Bone marrow aspirate smear
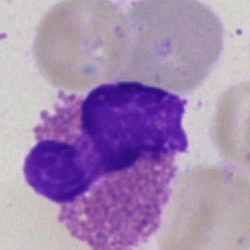 Showing an eosinophilic granulocyte.